Bone marrow aspirate smear
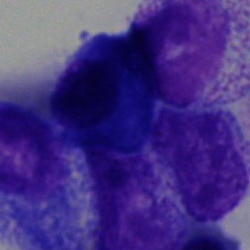
Q: What is shown here?
A: It is an artefact.